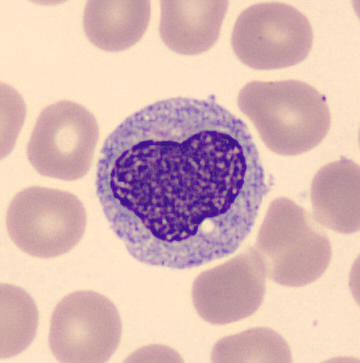
Image: Imaged on a CellaVision DM96 analyser · peripheral blood film.
Morphological class: monocyte.